Peripheral blood smear; brightfield, 100× oil-immersion objective; field centered on one cell: 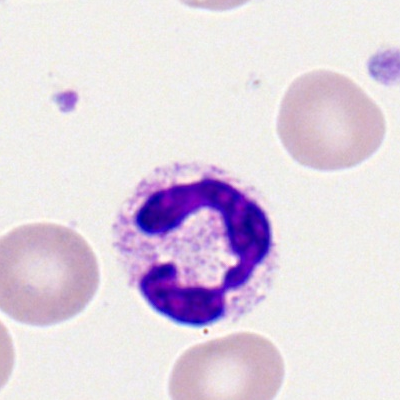Q: What is shown here?
A: This is a segmented neutrophil.